Bone marrow aspirate smear · May-Grünwald-Giemsa stain.
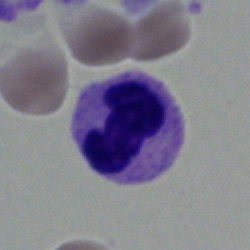 Q: Identify the cell.
A: It is a polymorphonuclear neutrophil.